Peripheral blood film — 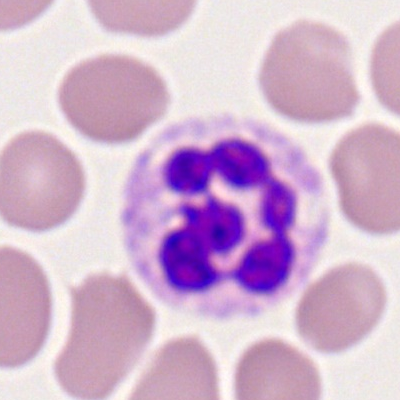

The cell type is segmented neutrophil.